100× oil immersion · cropped around one cell · peripheral blood film
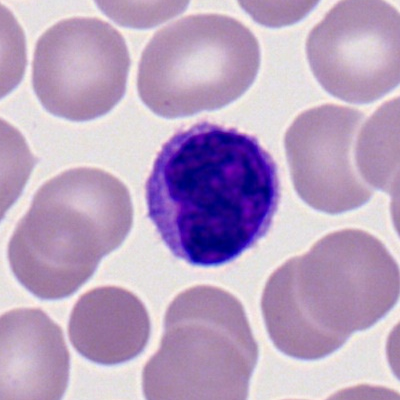 A lymphocyte.